Peripheral blood smear · 100× objective, oil immersion · Romanowsky-stained — 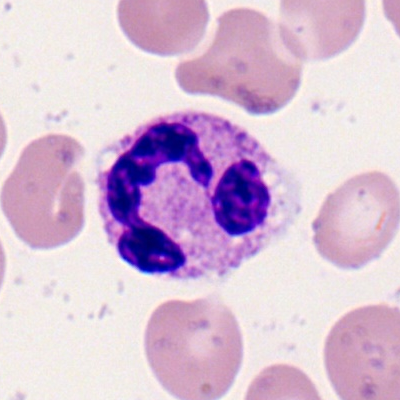Morphology — segmented neutrophil.